Bone marrow aspirate smear — 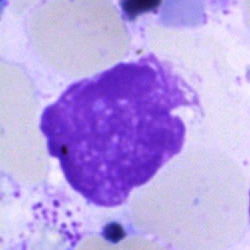The morphological class is artifact.